Bone marrow smear; brightfield microscopy, 40× oil immersion:
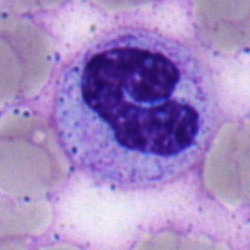

Cell at the center identified as a neutrophil (band).